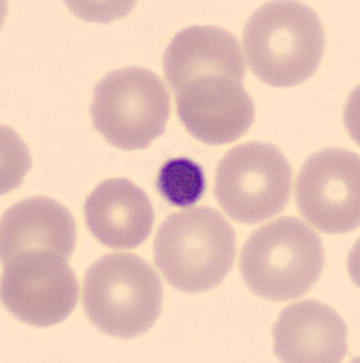
Q: What is shown here?
A: This is a platelet. Preparation: CellaVision DM96; MGG stain; peripheral blood smear.